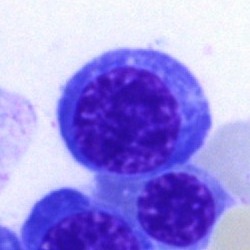 {"cell_type": "erythroblast", "lineage": "erythroid"}